Cropped around one cell · May-Grünwald-Giemsa/Pappenheim stain · bone marrow smear
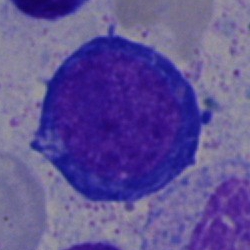 Pronormoblast.